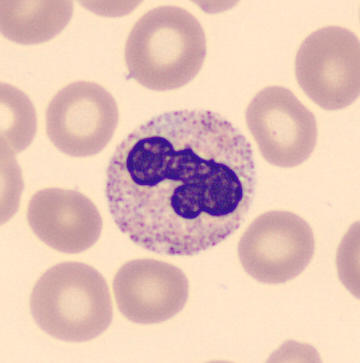
Acquisition: Peripheral blood smear.

Cell type — neutrophil (segmented).